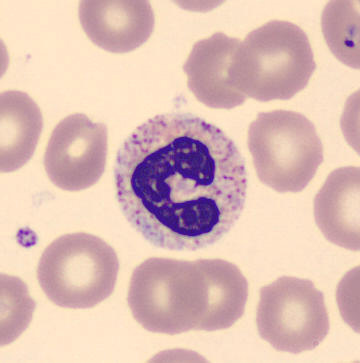 Peripheral blood film, cell at the center — band neutrophil.